Peripheral blood film: 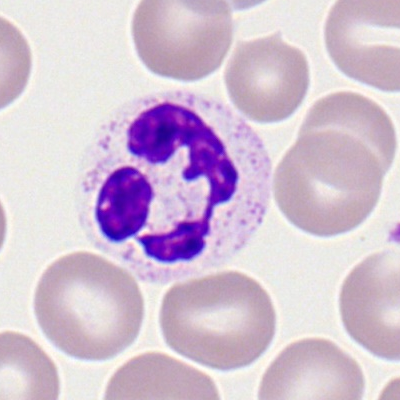 This is a polymorphonuclear neutrophil.